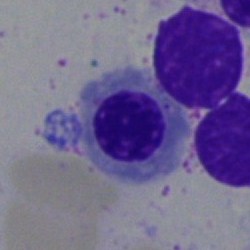 Cell = normoblast.